Bone marrow aspirate smear · May-Grünwald-Giemsa stain
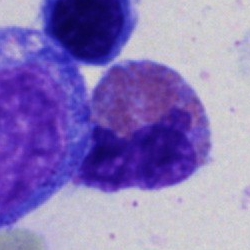
Showing an eosinophilic granulocyte.